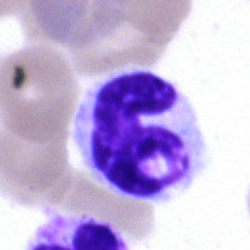 Impression — polymorphonuclear neutrophil.